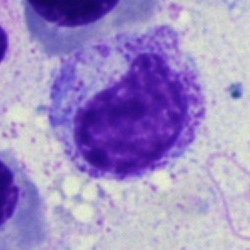Classification: metamyelocyte.